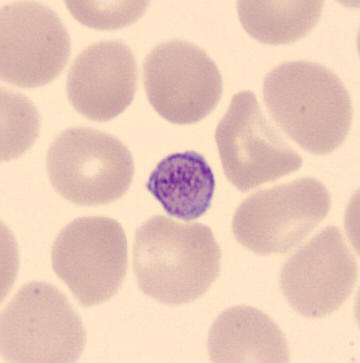

Specimen: peripheral blood smear.
Cell type: thrombocyte.